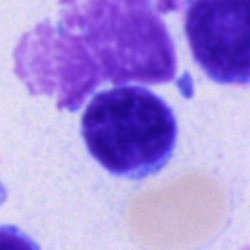Cell type — lymphocyte.